Bone marrow smear; 250×250 px.
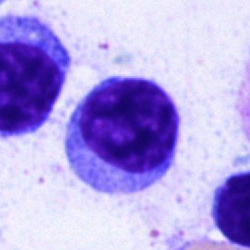Q: What cell is this?
A: It is a lymphocyte.